Bone marrow aspirate smear · cell of interest centered in the field · 250 by 250 pixels:
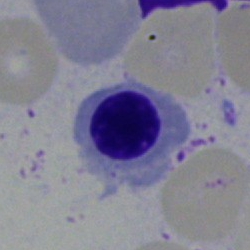 Q: Which cell type is shown here?
A: It is a nucleated red blood cell.